40× objective, oil immersion; field centered on one cell; bone marrow smear:
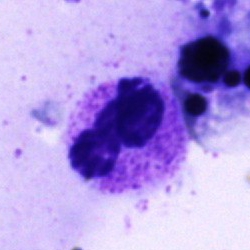Morphological class — neutrophil (segmented).